Bone marrow smear: 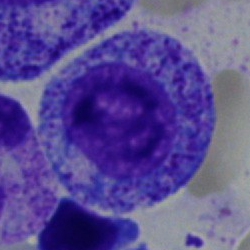
Cell at the center identified as a myelocyte.